Cropped around one cell; bone marrow smear — 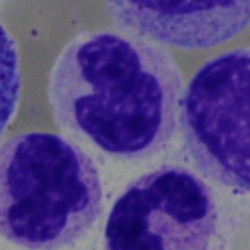
This is a stab cell.